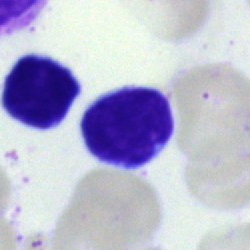Impression → lymphocyte.